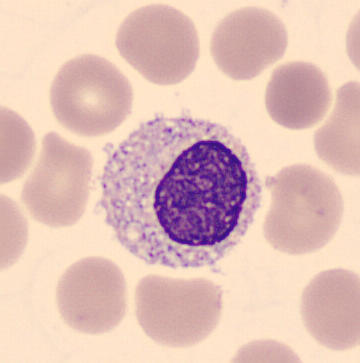

Peripheral blood film.

Cell: myelocyte.